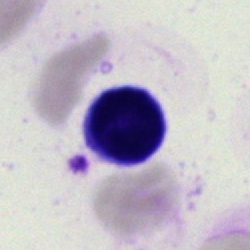

Specimen: bone marrow smear.
Cell type: artifact.